Bone marrow aspirate smear. 250×250 px. MGG-stained: 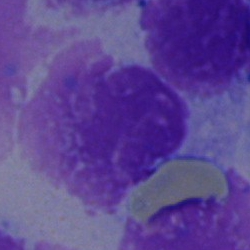
The cell is artefact.